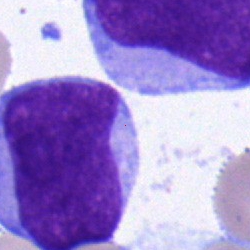 Blast cell.